400 by 400 pixels · peripheral blood film.
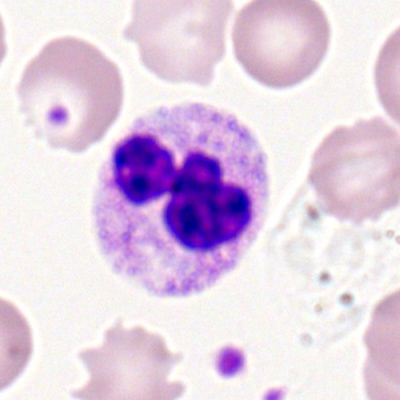Morphology — neutrophil (segmented).